Bone marrow smear: 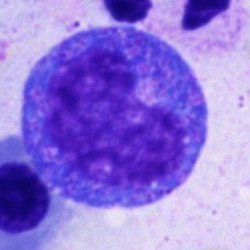 Specimen: bone marrow smear.
Cell type: progranulocyte.